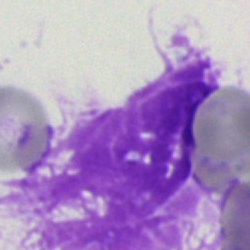This is an artefact.